Bone marrow smear.
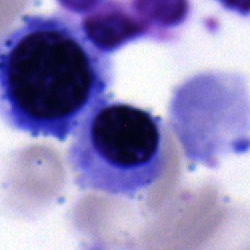 Q: What is shown here?
A: This is a normoblast.